Bone marrow smear; brightfield, 40× oil-immersion objective
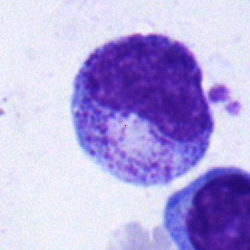 Q: What cell is this?
A: Metamyelocyte.